Bone marrow smear — 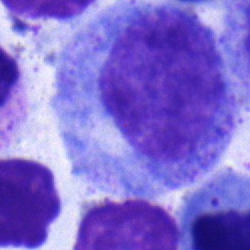A progranulocyte.